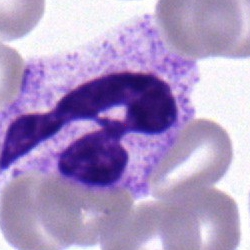 Showing a segmented neutrophil.